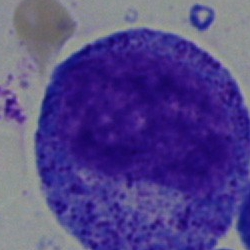

Q: What type of cell is this?
A: This is a promyelocyte.